Bone marrow aspirate smear — 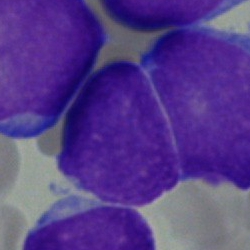 Specimen: bone marrow smear.
Classification: blast.